Bone marrow aspirate smear:
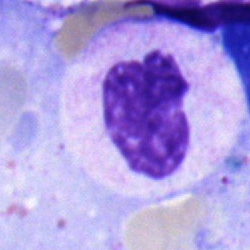 A band neutrophil.